Bone marrow aspirate smear.
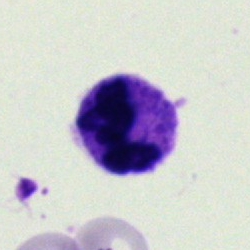

Specimen: bone marrow aspirate smear.
Cell: polymorphonuclear neutrophil.
Lineage: myeloid.